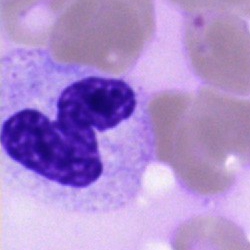 The classification is progranulocyte.